Bone marrow smear.
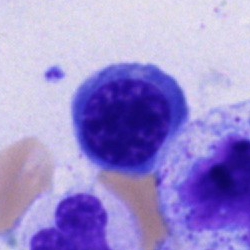
The morphological class is nucleated red blood cell.